Bone marrow smear: 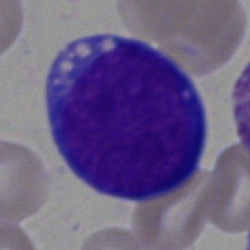

Impression — blast cell.